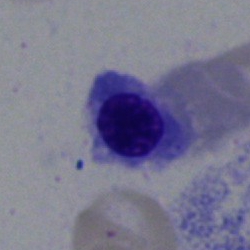
This is a nucleated red cell.